Peripheral blood smear:
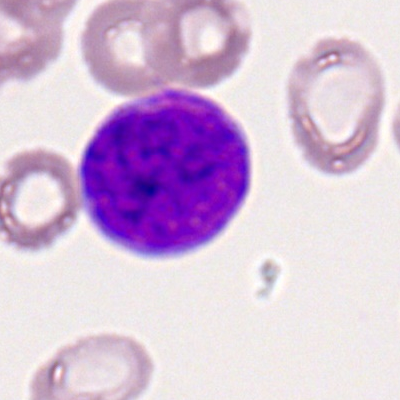
The cell shown is a myeloblast.